Bone marrow aspirate smear; 250×250; Pappenheim-stained: 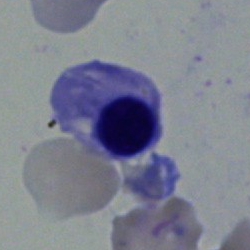 {"cell_type": "nucleated red cell", "lineage": "erythroid"}